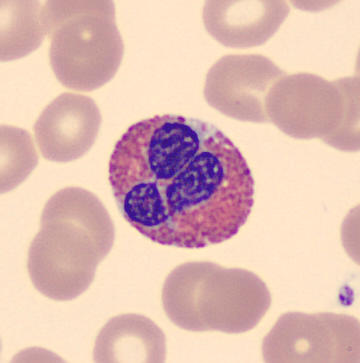
Cell type = eosinophil.